Cropped around one cell · image size 250×250 · bone marrow smear: 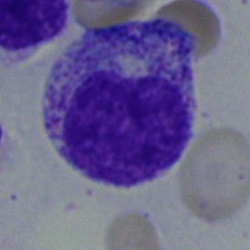

Cell at the center identified as a myelocyte.